Bone marrow aspirate smear.
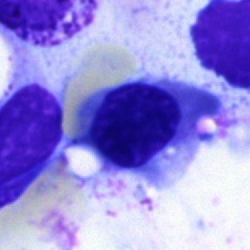The cell is erythroblast.